Romanowsky-type stain. Peripheral blood smear: 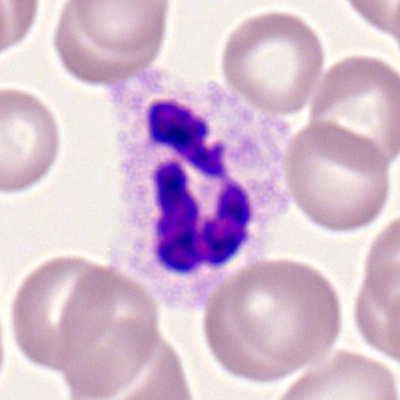Impression → neutrophil (segmented).